Bone marrow aspirate smear.
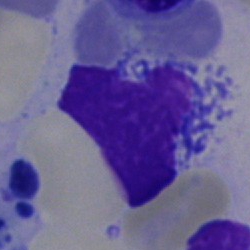

The classification is artifact.